Brightfield microscopy, 40× oil immersion. Bone marrow smear. 250 by 250 pixels: 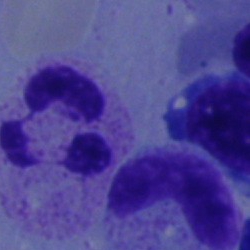 Classification: segmented neutrophil.